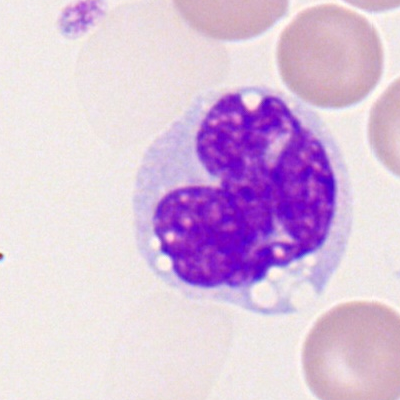 Cell: monocyte.